Bone marrow aspirate smear — 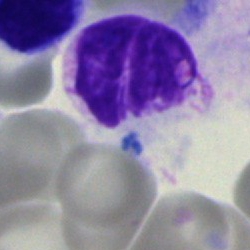 This is an artifact.